Bone marrow aspirate smear
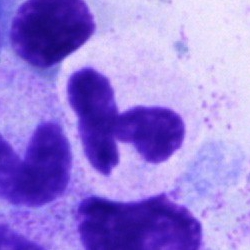 Showing a neutrophil (segmented).